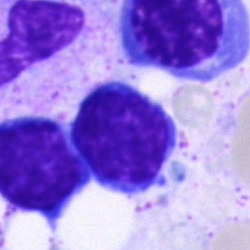
Morphology → lymphocyte.